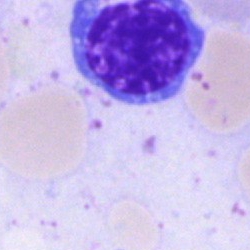

Q: What is shown here?
A: This is an erythroblast.